May-Grünwald-Giemsa stain · bone marrow smear.
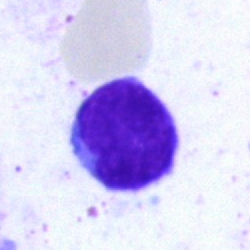Impression → lymphocyte.